May-Grünwald-Giemsa/Pappenheim stain · bone marrow aspirate smear · cropped around one cell: 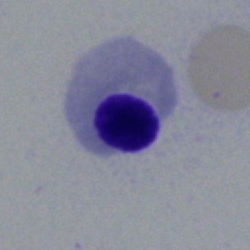 Cell: nucleated red blood cell.